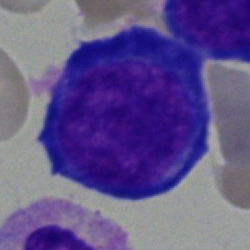

Cell = nucleated red cell.